Bone marrow smear. Single-cell crop. 40× oil immersion:
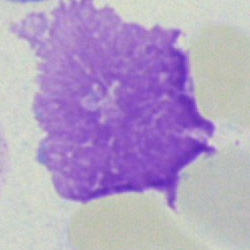Cell type — artefact.